Peripheral blood film.
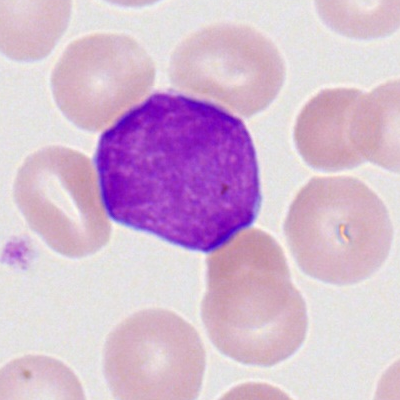

Showing a myeloblast.